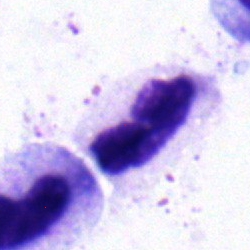
Q: Identify the cell.
A: It is a neutrophil (segmented).